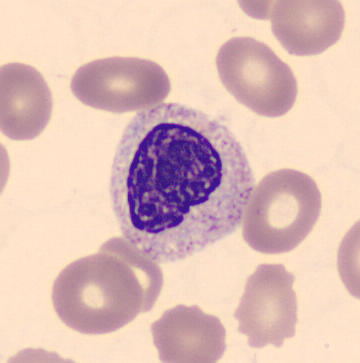Single-cell crop from a peripheral blood smear: metamyelocyte.